Bone marrow aspirate smear. Brightfield microscopy, 40× oil immersion.
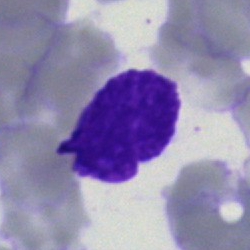

Morphological class — artifact.